Bone marrow smear; Pappenheim-stained.
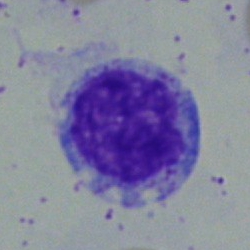
Cell — monocyte.